Bone marrow aspirate smear; May-Grünwald-Giemsa stain: 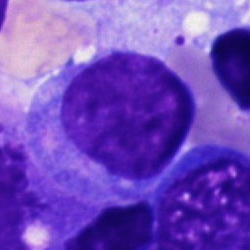

Specimen: bone marrow aspirate smear.
Cell type: blast.